Pappenheim-stained. Brightfield, 40× oil-immersion objective. Bone marrow smear
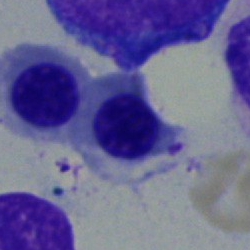Q: What is the morphological classification of this cell?
A: It is a nucleated red cell.